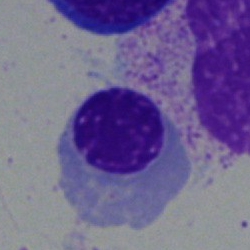
Cell: nucleated red cell.